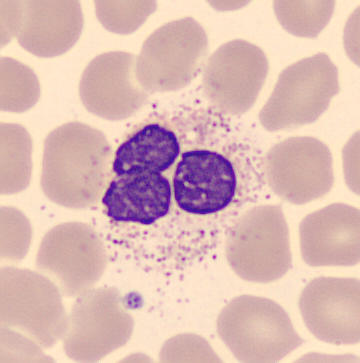
Image: Peripheral blood film.
Cell — polymorphonuclear neutrophil.